Bone marrow smear.
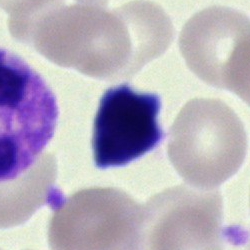
Classification — lymphocyte.